Brightfield microscopy, 40× oil immersion; bone marrow aspirate smear; 250 by 250 pixels.
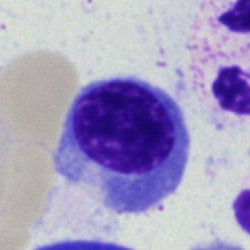

Impression → erythroblast.